MGG-stained; bone marrow aspirate smear
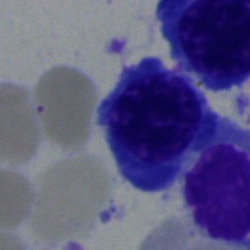

Cell — nucleated red cell.